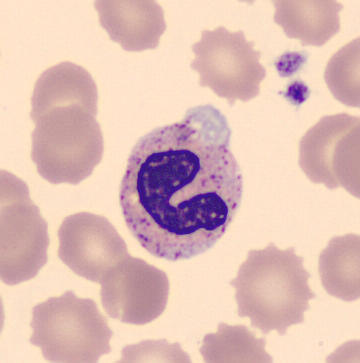Preparation: Peripheral blood smear. Q: Identify the cell.
A: It is a neutrophil (band).